Bone marrow smear: 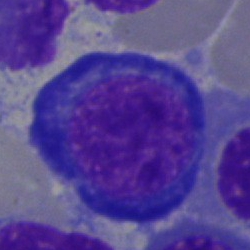This is an erythroblast.